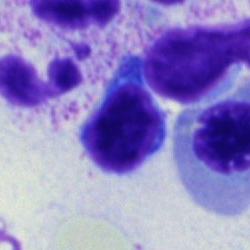A lymphocyte on a bone marrow smear.